Bone marrow aspirate smear:
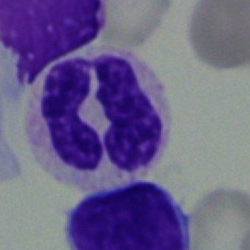
Q: What is shown here?
A: Polymorphonuclear neutrophil.